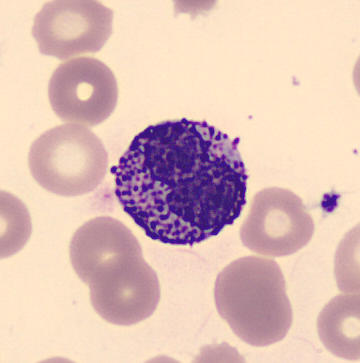Peripheral blood film.
Morphological class = basophilic granulocyte.